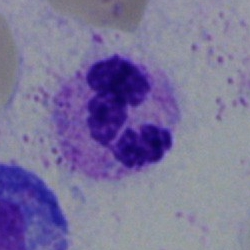

A polymorphonuclear neutrophil on a bone marrow smear.